Bone marrow smear — 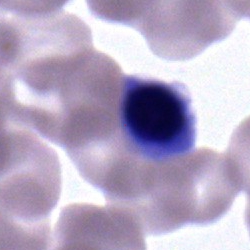
Cell at the center identified as a normoblast.